Bone marrow aspirate smear; May-Grünwald-Giemsa stain: 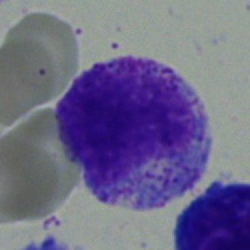A myelocyte.